Bone marrow smear — 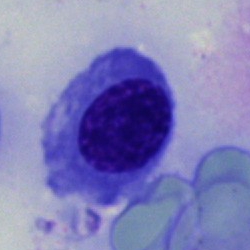

Classification — nucleated red cell.